Bone marrow smear
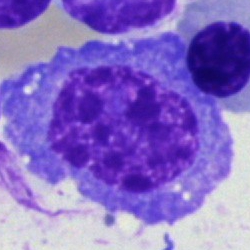 A plasma cell.